Peripheral blood smear — 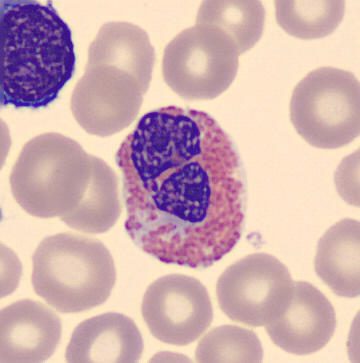
Q: What cell is this?
A: Eosinophilic granulocyte.